Bone marrow aspirate smear — 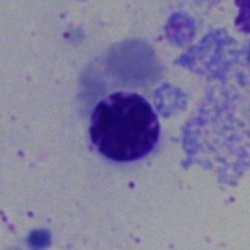
Q: What type of cell is this?
A: Nucleated red cell.